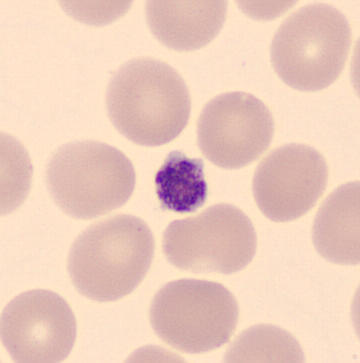

Showing a platelet.